250×250 px · bone marrow smear · 40× oil immersion — 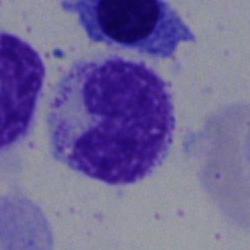
{"cell_type": "metamyelocyte"}